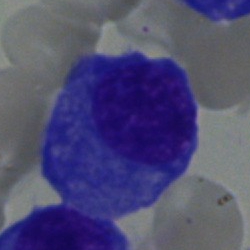
Showing a plasmacyte.